Bone marrow smear: 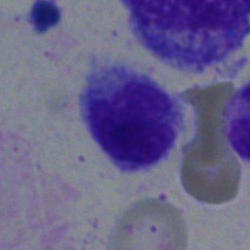 Cell type — lymphocyte.